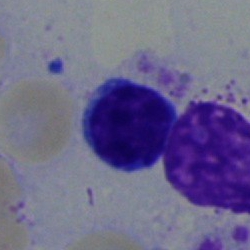

The cell shown is a lymphocyte.